Bone marrow aspirate smear
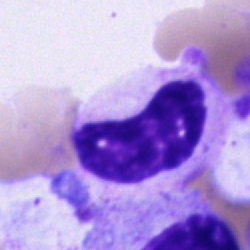Cell: unidentifiable cell.